Bone marrow smear · 40× oil immersion: 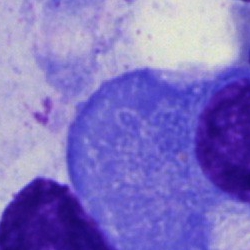

{"cell_type": "plasmacyte", "lineage": "lymphoid"}